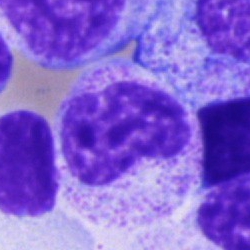
The cell is metamyelocyte.